Bone marrow aspirate smear
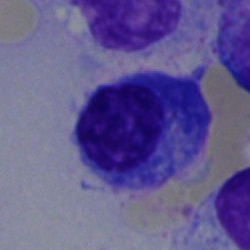
Nucleated red blood cell.